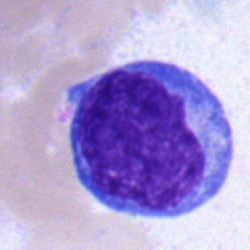

Classification: blast.